250×250. Bone marrow smear.
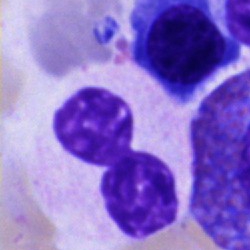 Specimen: bone marrow smear.
Morphological class: polymorphonuclear neutrophil.